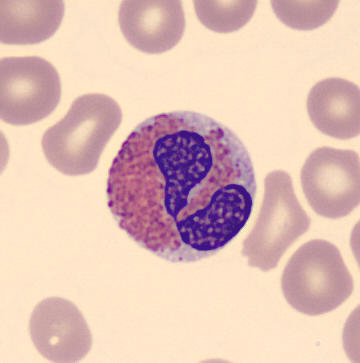 Peripheral blood film. Single-cell crop. 360 by 363 pixels.

Morphology consistent with an eosinophil.